Field centered on one cell. Bone marrow smear:
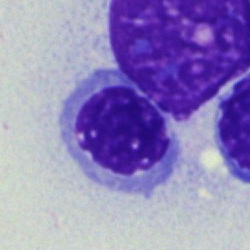Q: Identify the cell.
A: Normoblast.